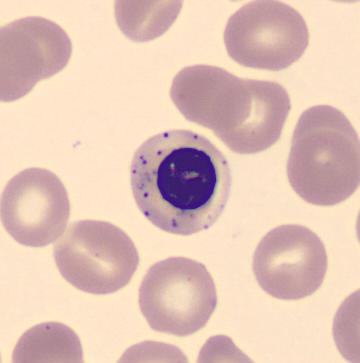 Cell type — erythroblast.

Peripheral blood film.